May-Grünwald-Giemsa/Pappenheim stain · brightfield microscopy, 40× oil immersion · bone marrow aspirate smear:
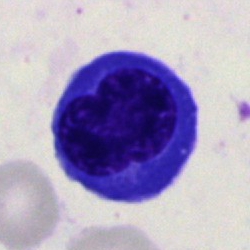 Classification — plasmacyte.